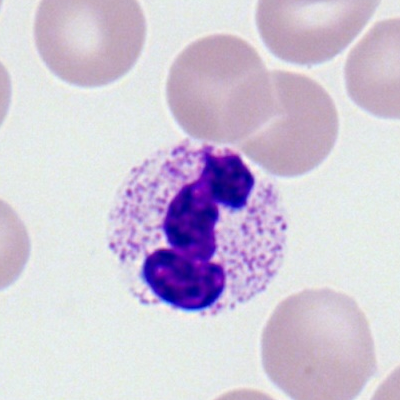Impression → neutrophil (segmented).